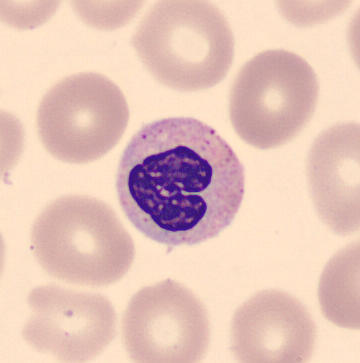
Acquisition: 360 by 363 pixels; automated cell imaging (CellaVision DM96). Specimen: peripheral blood smear.
Morphological class: band neutrophil.
Lineage: myeloid.